Bone marrow aspirate smear — 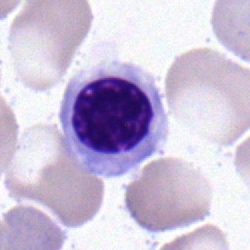 Morphology consistent with a nucleated red cell.